250 by 250 pixels. Bone marrow smear — 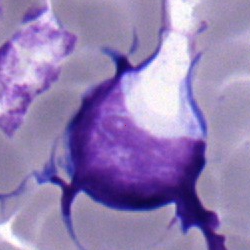 Cell type: lymphocyte.